Bone marrow aspirate smear. 250×250 px
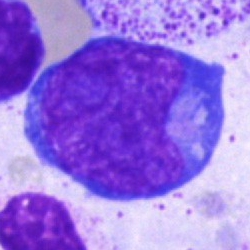
Proerythroblast.